Brightfield, 40× oil-immersion objective; bone marrow smear; single-cell crop
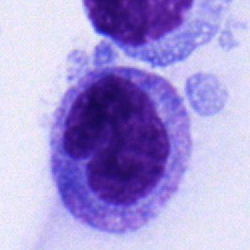

A monocyte.